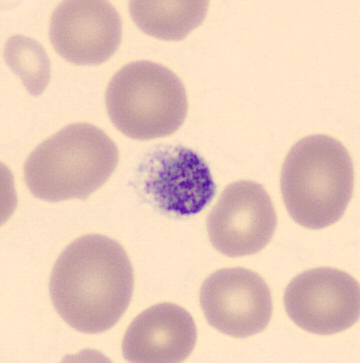

Q: What is shown here?
A: It is a platelet.
Image: Peripheral blood smear · 360 by 363 pixels.